Peripheral blood film:
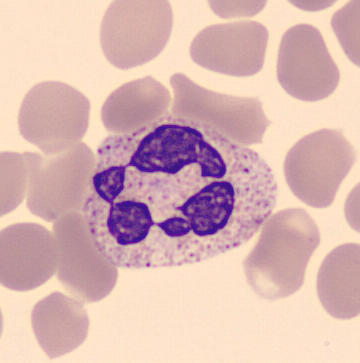 A polymorphonuclear neutrophil.